Bone marrow smear; 40× oil immersion
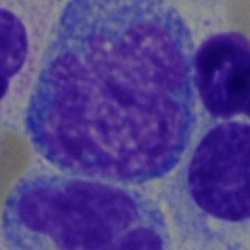

Morphology → blast cell.